Bone marrow aspirate smear. Single-cell crop.
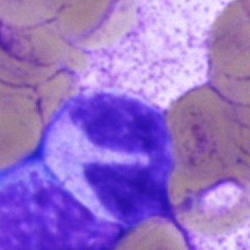

Specimen: bone marrow aspirate smear.
Classification: segmented neutrophil.
Lineage: myeloid.